Bone marrow aspirate smear. 250×250 — 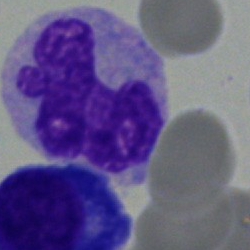 A monocyte.